Bone marrow smear: 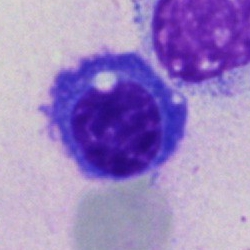
Classification — plasmacyte.